Bone marrow aspirate smear.
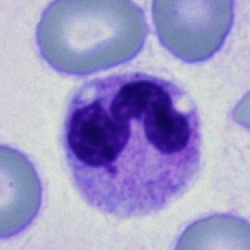 Specimen: bone marrow smear.
Morphological class: neutrophil (segmented).
Lineage: myeloid.